250×250 px · bone marrow smear.
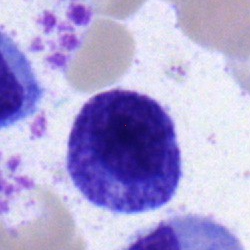The cell shown is a progranulocyte.